Bone marrow aspirate smear — 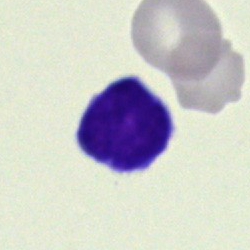 Impression — lymphocyte.